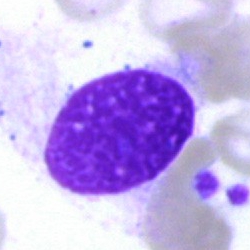
Cell type: artifact.